Bone marrow smear · field centered on one cell.
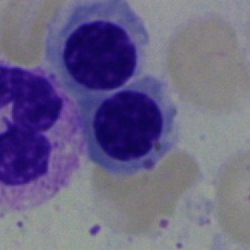

Classification = nucleated red cell.